Brightfield microscopy, 40× oil immersion. Bone marrow smear: 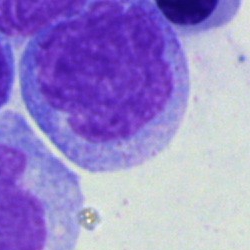
Specimen: bone marrow aspirate smear.
Classification: monocyte.